Bone marrow smear.
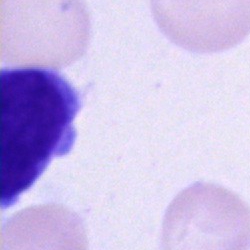
Cell type = artefact.